Bone marrow aspirate smear. 250 by 250 pixels.
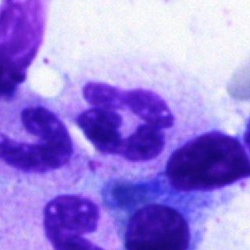

This is a neutrophil (segmented).